May-Grünwald-Giemsa stain. Bone marrow smear: 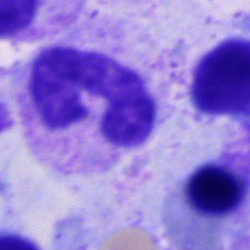Cell at the center identified as a band neutrophil.